Bone marrow aspirate smear:
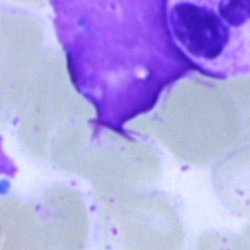Cell type = artefact.